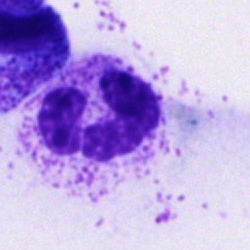

Morphology → neutrophil (segmented).